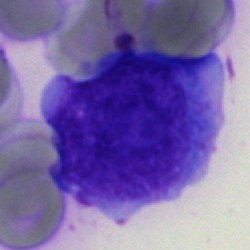
Bone marrow aspirate smear, cell at the center — blast.